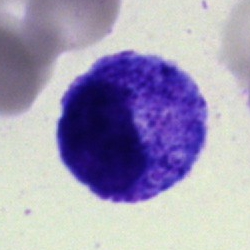 Specimen: bone marrow smear.
Classification: progranulocyte.